Image size 250×250; bone marrow smear
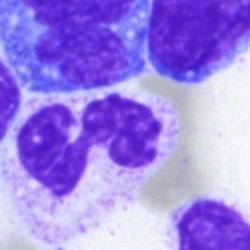{"cell_type": "segmented neutrophil", "lineage": "myeloid"}